Image size 250×250 · bone marrow smear.
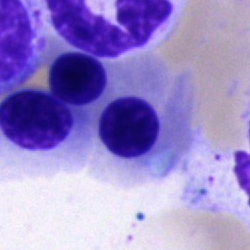
Normoblast.